Bone marrow smear — 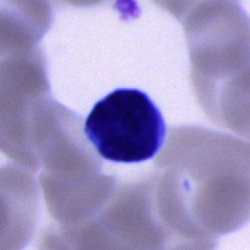Specimen: bone marrow smear.
Classification: lymphocyte.
Lineage: lymphoid.